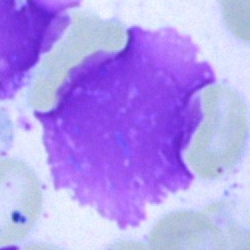Morphological class: artefact.